Peripheral blood film. MGG stain. Cropped around one cell.
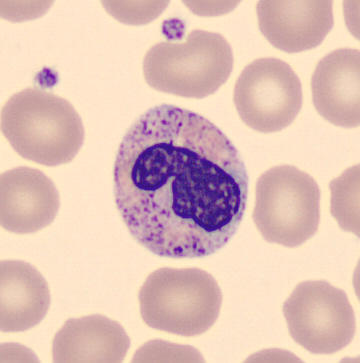A stab cell.